Bone marrow smear: 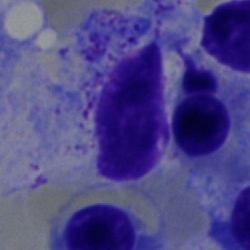The cell is nucleated red cell.